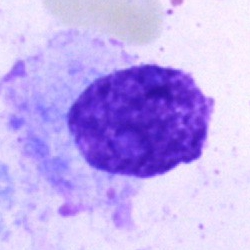

Cell at the center identified as an artefact.